May-Grünwald-Giemsa stain · bone marrow aspirate smear · 250 by 250 pixels
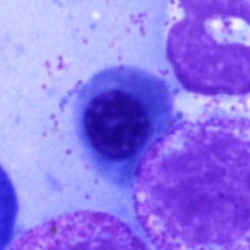 Showing a nucleated red cell.